Bone marrow smear
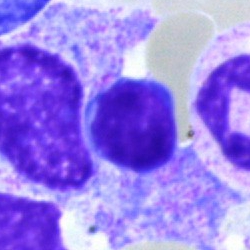 Specimen: bone marrow smear.
Morphological class: lymphocyte.
Lineage: lymphoid.